Bone marrow aspirate smear — 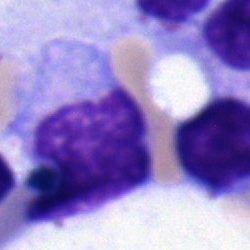Cell = lymphocyte.